Bone marrow aspirate smear. Image size 250×250. Single-cell crop
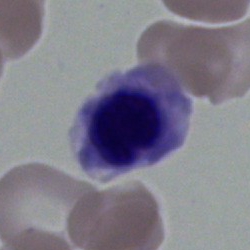

{"cell_type": "erythroblast", "lineage": "erythroid"}